Bone marrow aspirate smear. Cropped around one cell:
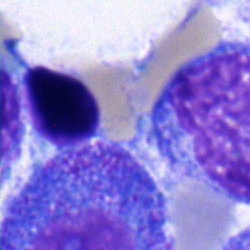
Q: What cell is this?
A: It is a nucleated red cell.